Pappenheim-stained. Bone marrow aspirate smear:
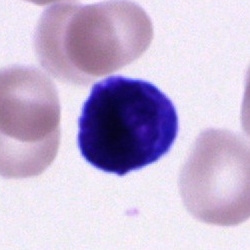

Cell type — unidentifiable cell.